Bone marrow smear · Pappenheim-stained — 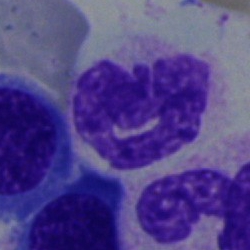 {"cell_type": "segmented neutrophil"}